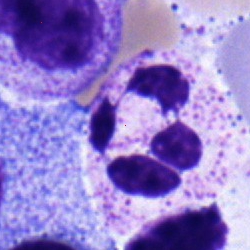
Cell at the center identified as a polymorphonuclear neutrophil.